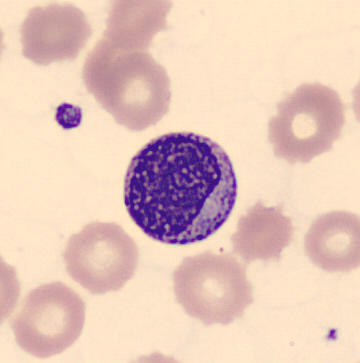
Morphology — myelocyte.
Automated cell imaging (CellaVision DM96); peripheral blood film.